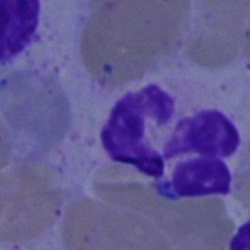Cell type — neutrophil (segmented).